360×363; peripheral blood smear
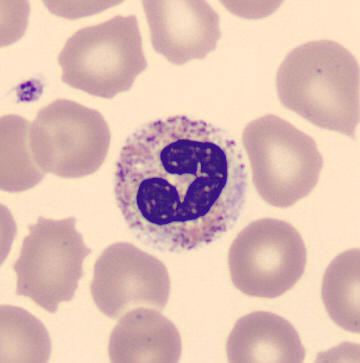 Impression → band-form neutrophil.